250×250 px · bone marrow aspirate smear · brightfield, 40× oil-immersion objective.
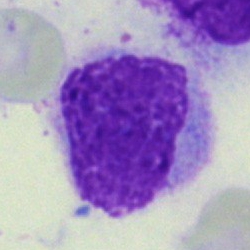 Q: What is shown here?
A: This is an artefact.